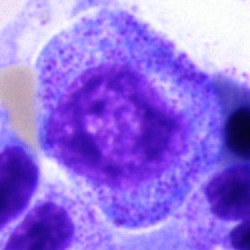
Cell — promyelocyte.